Romanowsky stain; peripheral blood smear; image size 400×400:
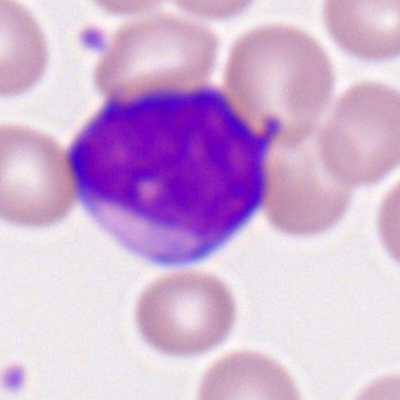

Morphology consistent with a myeloid blast.